Bone marrow aspirate smear · MGG-stained.
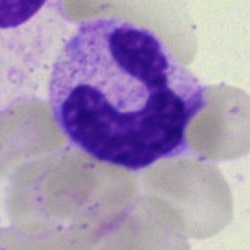 Q: What is shown here?
A: A neutrophil (segmented).